Bone marrow aspirate smear:
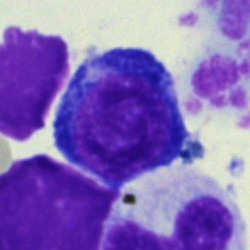Cell type = normoblast.